Bone marrow smear · 250×250 — 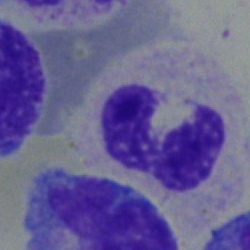 Impression — neutrophil (segmented).